Bone marrow smear
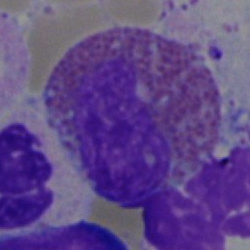 Impression — eosinophil.